Bone marrow aspirate smear: 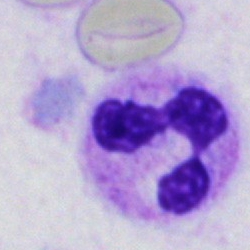

Classification: polymorphonuclear neutrophil.